Bone marrow smear
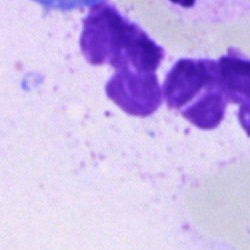

Cell: artifact.